Romanowsky-stained; peripheral blood film.
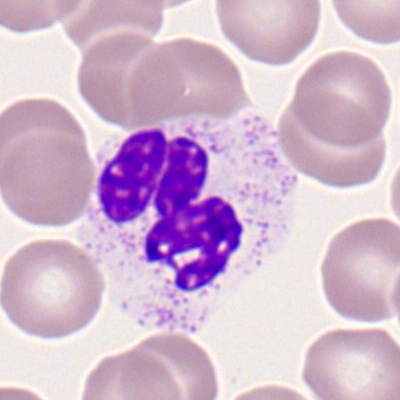

Showing a neutrophil (segmented).